Bone marrow aspirate smear — 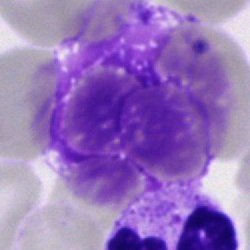

Q: What is shown here?
A: It is an artefact.